Peripheral blood smear: 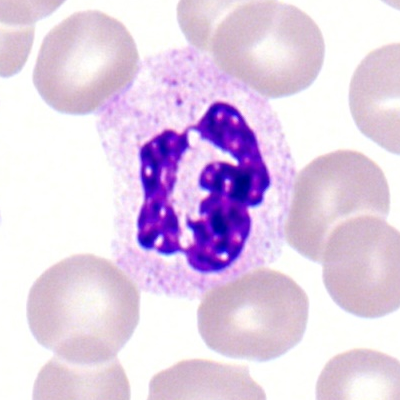

Cell type: segmented neutrophil.